Cell of interest centered in the field · brightfield microscopy, 40× oil immersion · bone marrow aspirate smear:
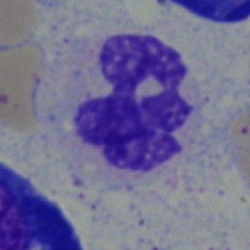
The cell shown is a neutrophil (segmented).